Single-cell crop; bone marrow smear:
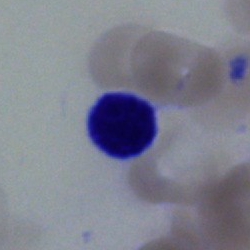

{"cell_type": "lymphocyte", "lineage": "lymphoid"}